Bone marrow aspirate smear.
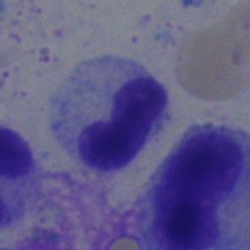Q: Which cell type is shown here?
A: It is a segmented neutrophil.